250×250; bone marrow aspirate smear: 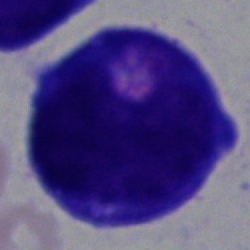 This is a blast cell.